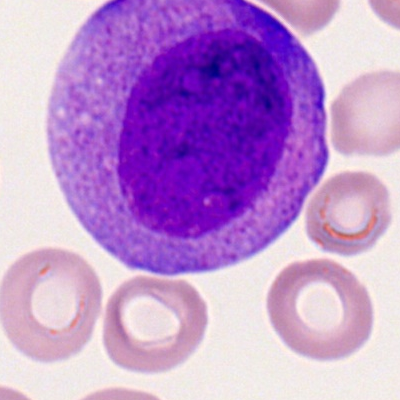
Cell at the center identified as a promyelocyte.